Bone marrow aspirate smear; May-Grünwald-Giemsa stain; 250×250 px — 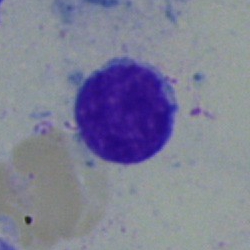 Morphology — lymphocyte.